Bone marrow aspirate smear · field centered on one cell · image size 250×250: 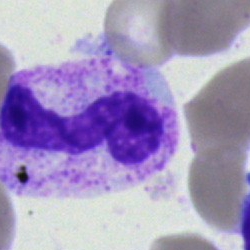

Morphology — polymorphonuclear neutrophil.